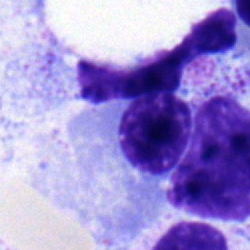{"cell_type": "normoblast"}